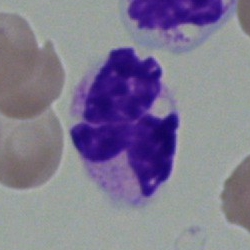Q: Identify the cell.
A: Segmented neutrophil.